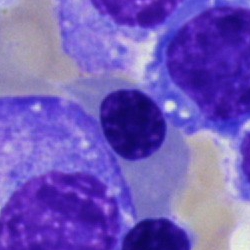

{"cell_type": "nucleated red cell", "lineage": "erythroid"}